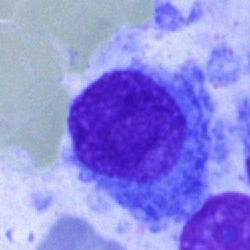

Showing a hairy cell.